Bone marrow aspirate smear; field centered on one cell; May-Grünwald-Giemsa/Pappenheim stain.
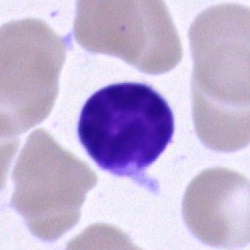A lymphocyte.